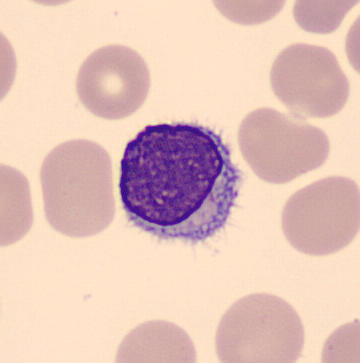 The morphological class is lymphocyte.

Acquisition: Cropped around one cell · peripheral blood film.